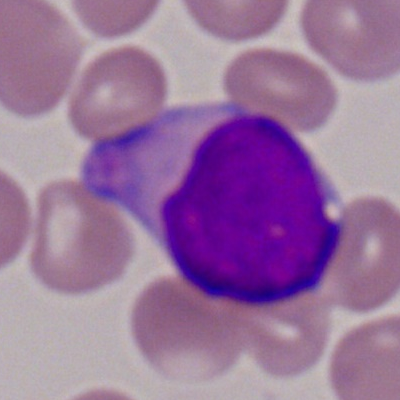Cell: myeloid blast.